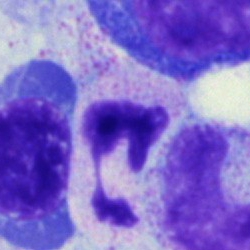Specimen: bone marrow smear.
Morphological class: segmented neutrophil.